Bone marrow aspirate smear; 40× objective, oil immersion.
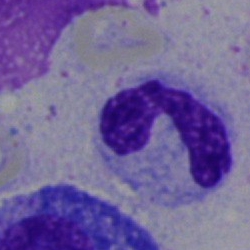 Morphological class = polymorphonuclear neutrophil.